40× objective, oil immersion; image size 250×250; bone marrow smear.
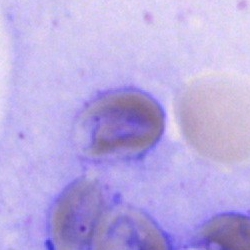
Morphological class — artifact.